Cell of interest centered in the field · 250 by 250 pixels · bone marrow aspirate smear
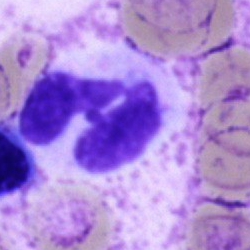
Neutrophil (segmented).